May-Grünwald-Giemsa/Pappenheim stain · bone marrow aspirate smear
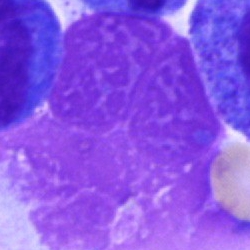
Morphology consistent with an artifact.